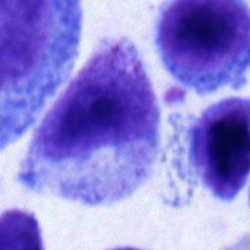Q: What cell is this?
A: Myelocyte.